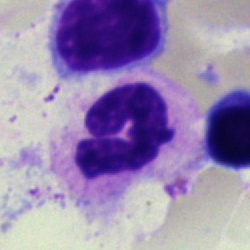 Morphological class — segmented neutrophil.